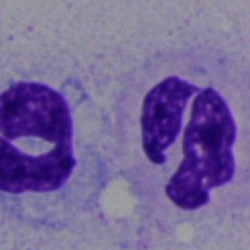

Q: What is shown here?
A: It is a neutrophil (segmented).